Bone marrow smear:
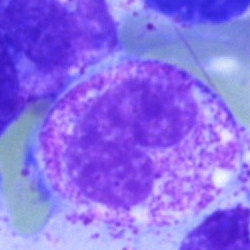

Cell at the center identified as a band neutrophil.